Brightfield microscopy, 40× oil immersion. Bone marrow smear
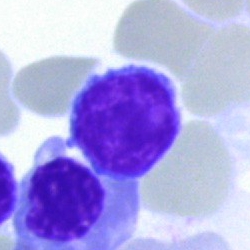

Q: What is the morphological classification of this cell?
A: A lymphocyte.